Pappenheim-stained · bone marrow aspirate smear · 40× objective, oil immersion — 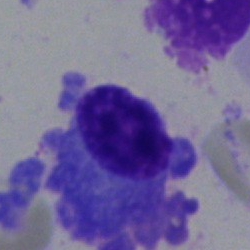Morphology consistent with a plasmacyte.